250×250 px · bone marrow smear
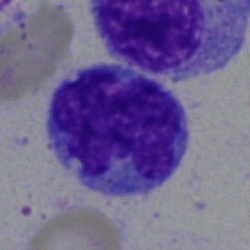

Classification = monocyte.